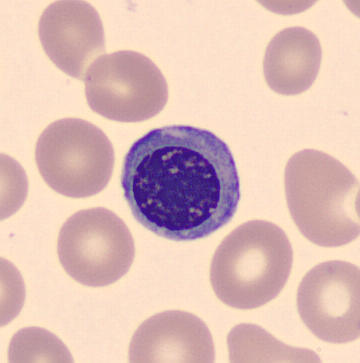

Acquisition: May-Grünwald-Giemsa-stained. Peripheral blood smear.
Q: What type of cell is this?
A: Nucleated red blood cell.